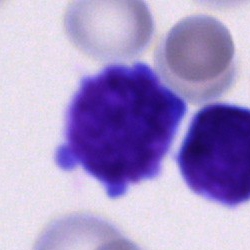A blast on a bone marrow smear.